Bone marrow smear:
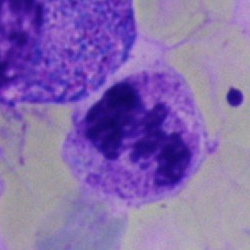

Q: What cell is this?
A: A neutrophil (segmented).